Field centered on one cell; peripheral blood smear:
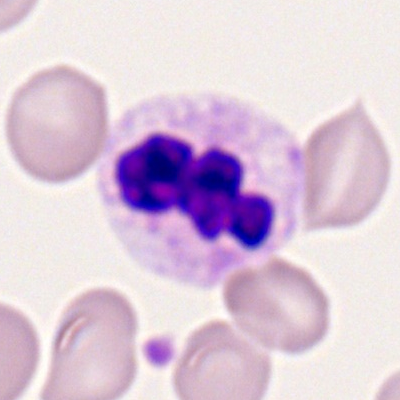

Q: Which cell type is shown here?
A: This is a segmented neutrophil.